250 by 250 pixels; bone marrow aspirate smear: 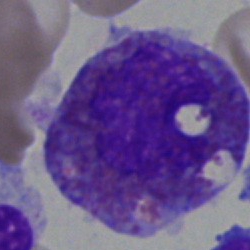 Impression → eosinophil.